250×250 · cropped around one cell · bone marrow smear:
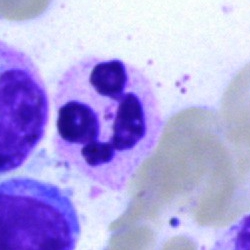
The cell shown is a polymorphonuclear neutrophil.